Peripheral blood smear:
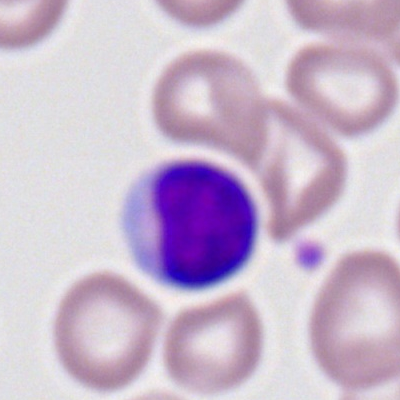

{"cell_type": "lymphocyte", "lineage": "lymphoid"}